Bone marrow aspirate smear: 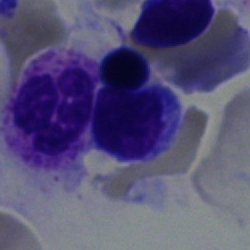
Classification = segmented neutrophil.